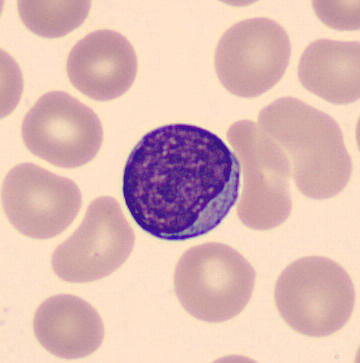 This is a lymphocyte.